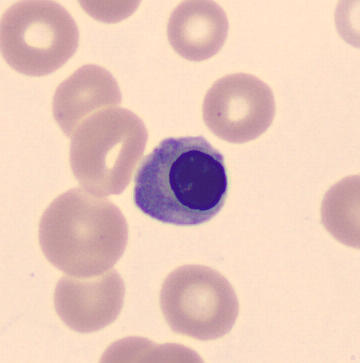 Cell type — nucleated red cell.